Image size 250×250; bone marrow smear:
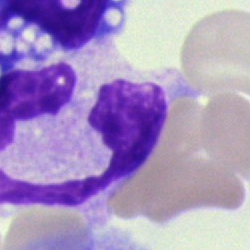

A monocyte.